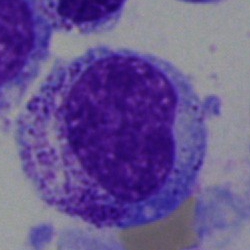 Q: What cell is this?
A: Myelocyte.